Bone marrow aspirate smear
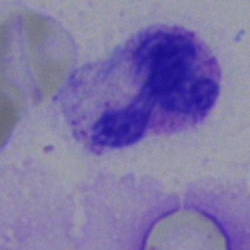 Polymorphonuclear neutrophil.